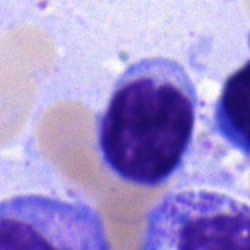A lymphocyte on a bone marrow smear.